Cropped around one cell. Bone marrow smear
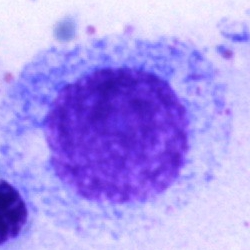Showing a progranulocyte.